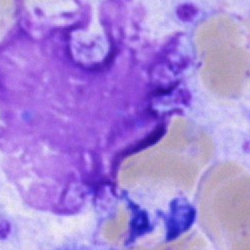
An artifact.